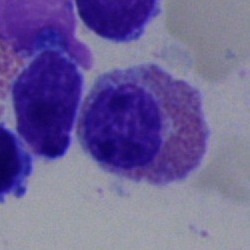

Cell = eosinophil.